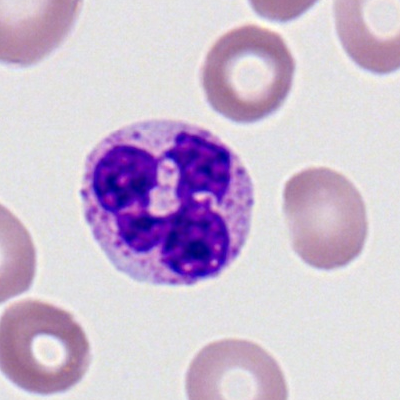 Morphological class: neutrophil (segmented).